Bone marrow smear:
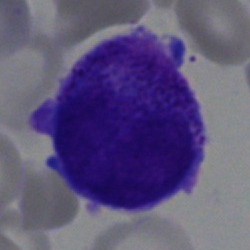 Morphology consistent with a blast.